Peripheral blood film
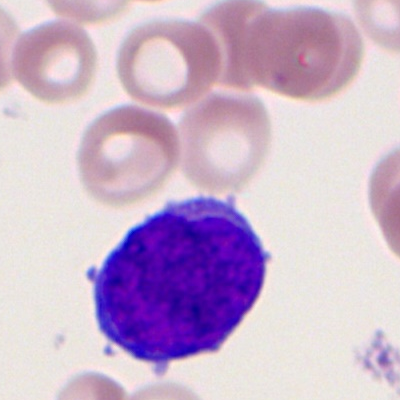
Q: What is shown here?
A: Myeloblast.